Bone marrow smear.
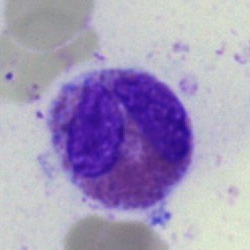 Specimen: bone marrow aspirate smear.
Cell type: eosinophil.